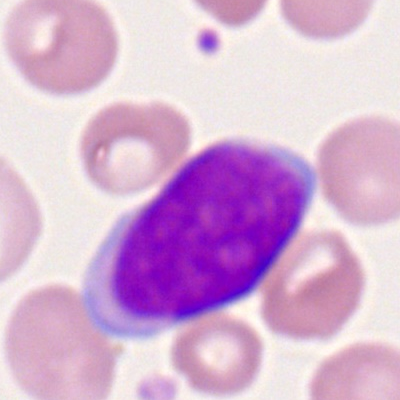

Showing a myeloblast.